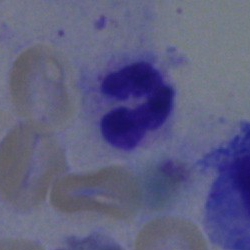 Q: Which cell type is shown here?
A: Polymorphonuclear neutrophil.